Bone marrow smear.
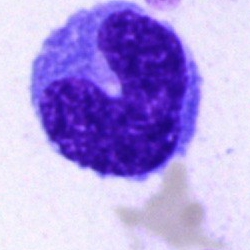
Classification — monocyte.